Peripheral blood film: 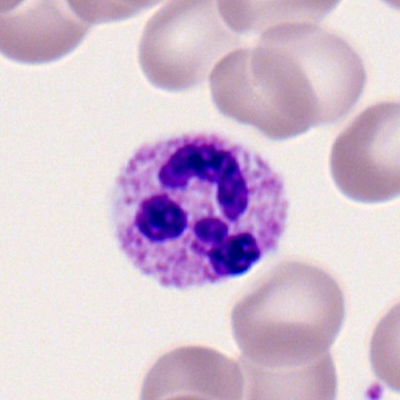

A polymorphonuclear neutrophil.